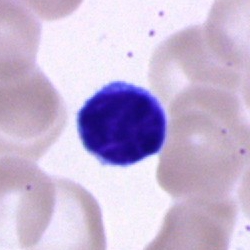 Q: What is the morphological classification of this cell?
A: A lymphocyte.